Bone marrow aspirate smear — 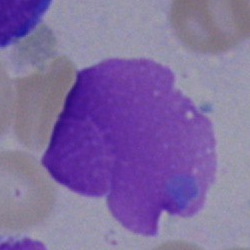 Specimen: bone marrow smear.
Cell: artifact.